Bone marrow aspirate smear
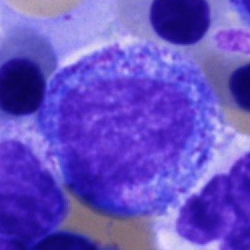

Showing a progranulocyte.